Bone marrow aspirate smear
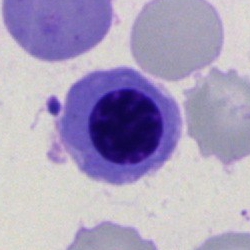

The cell type is nucleated red cell.